Bone marrow aspirate smear.
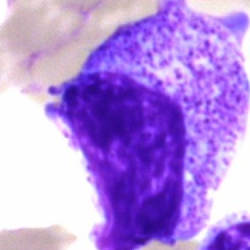Q: What is the morphological classification of this cell?
A: It is a promyelocyte.